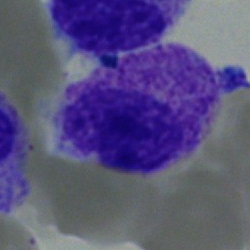 Q: What cell is this?
A: A myelocyte.